Cell of interest centered in the field · 250 by 250 pixels · bone marrow aspirate smear:
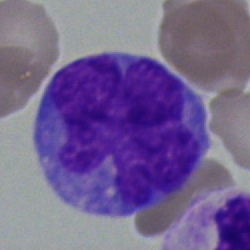
The cell shown is a monocyte.